Bone marrow smear:
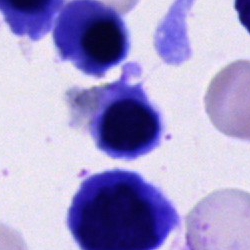Q: Identify the cell.
A: This is an unidentifiable cell.